Bone marrow smear · 250 by 250 pixels:
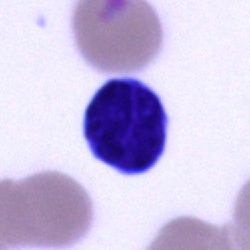

Cell type: lymphocyte.